Bone marrow smear; May-Grünwald-Giemsa stain:
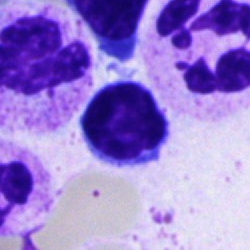
Morphology — lymphocyte.